Bone marrow aspirate smear · May-Grünwald-Giemsa stain:
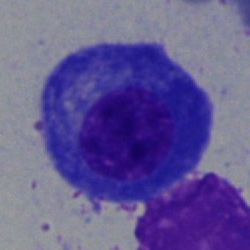

Cell: plasma cell.